Bone marrow smear.
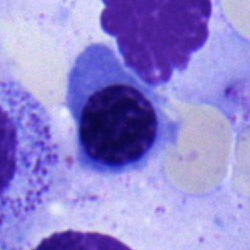 Q: What cell is this?
A: It is an erythroblast.